Bone marrow aspirate smear; cell of interest centered in the field:
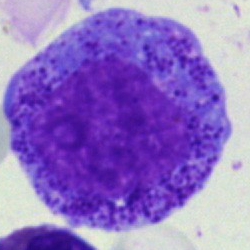 Classification — promyelocyte.